Bone marrow aspirate smear. Single-cell crop: 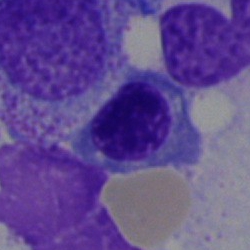
Specimen: bone marrow aspirate smear.
Cell: nucleated red blood cell.
Lineage: erythroid.